Bone marrow aspirate smear.
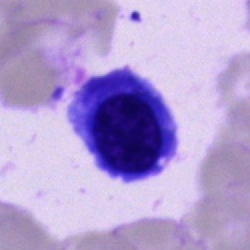

Morphology → erythroblast.